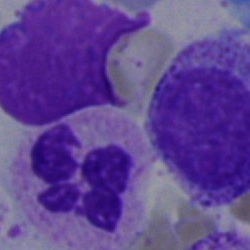 A polymorphonuclear neutrophil on a bone marrow smear.